Bone marrow aspirate smear
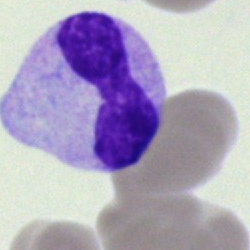Q: What is the morphological classification of this cell?
A: A band neutrophil.